Bone marrow smear; 250 by 250 pixels — 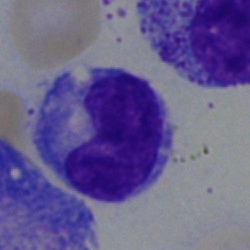
Q: Which cell type is shown here?
A: Monocyte.